Image size 250×250; bone marrow smear: 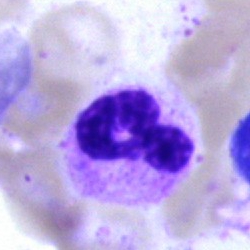 Polymorphonuclear neutrophil.